Bone marrow aspirate smear:
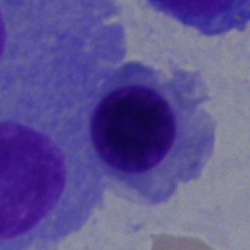 Nucleated red blood cell.